Bone marrow smear: 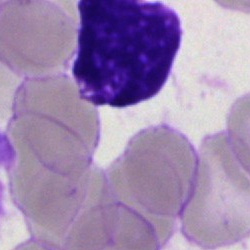
Cell at the center identified as an artefact.